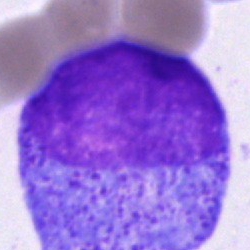
Q: Which cell type is shown here?
A: It is a promyelocyte.